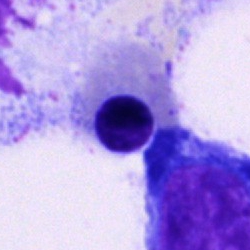

Q: What is shown here?
A: It is a nucleated red cell.